Bone marrow smear.
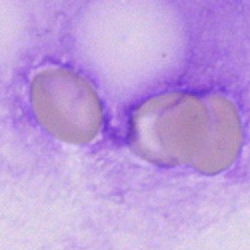
The cell shown is an artifact.